Peripheral blood film · 400×400 px — 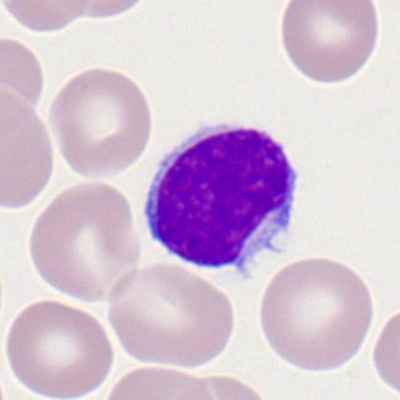 This is a lymphocyte.